Bone marrow smear; cropped around one cell.
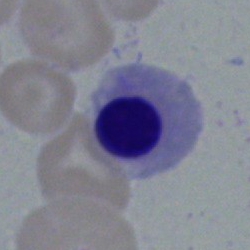
Impression → erythroblast.